Cropped around one cell · bone marrow aspirate smear: 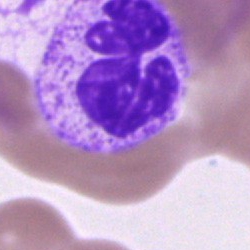
Q: What cell is this?
A: Polymorphonuclear neutrophil.